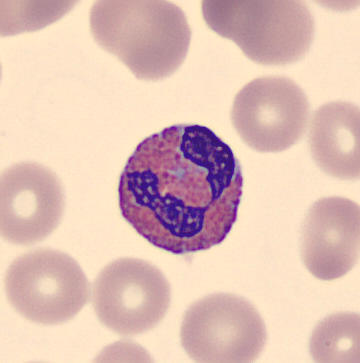

Cell at the center identified as an eosinophil. Image: Peripheral blood film. CellaVision DM96 digital cell image. 360×363.